Brightfield microscopy, 40× oil immersion; bone marrow smear — 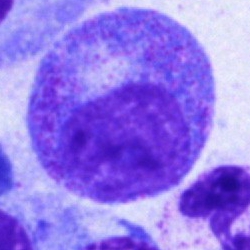Impression — promyelocyte.